Bone marrow aspirate smear
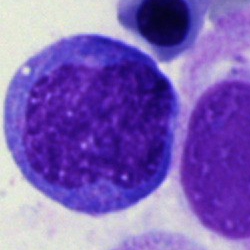Q: What cell is this?
A: This is a monocyte.